40× oil immersion · bone marrow smear
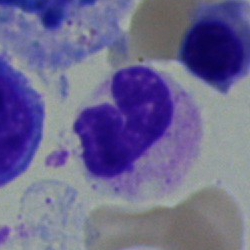
The classification is metamyelocyte.